Peripheral blood smear: 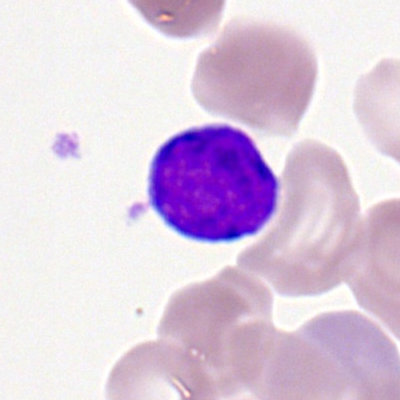Q: Which cell type is shown here?
A: This is a typical lymphocyte.